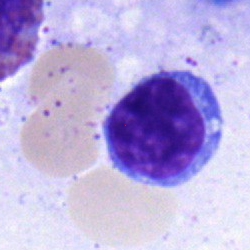
This is a lymphocyte.